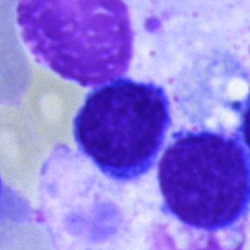 Morphology consistent with a lymphocyte.